Pappenheim-stained. Bone marrow aspirate smear: 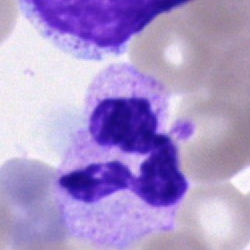
The classification is polymorphonuclear neutrophil.